Bone marrow aspirate smear — 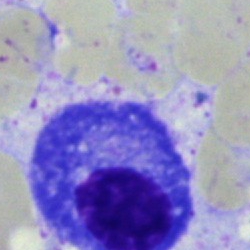Cell at the center identified as a plasmacyte.